Bone marrow aspirate smear:
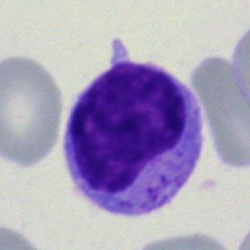

Morphology consistent with a myelocyte.